Bone marrow smear.
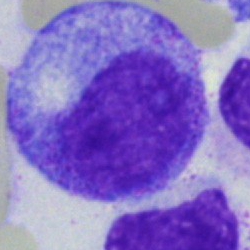

Q: What is the morphological classification of this cell?
A: It is a promyelocyte.